100× oil immersion, 14.14 px/µm. Peripheral blood film — 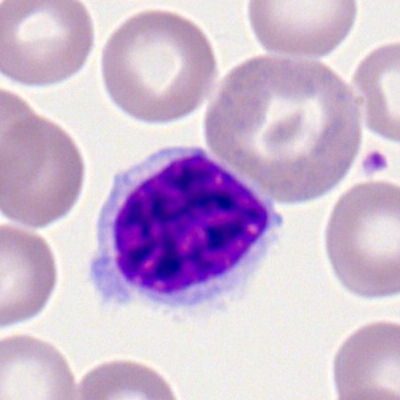

The morphological class is typical lymphocyte.